Bone marrow smear
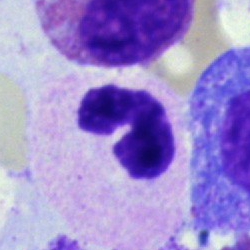

Morphology → segmented neutrophil.